Bone marrow smear; MGG-stained:
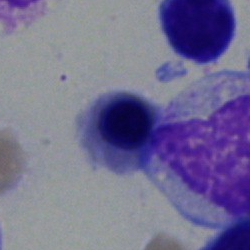 Q: What type of cell is this?
A: A nucleated red cell.